Bone marrow smear · 250×250 · 40× oil immersion — 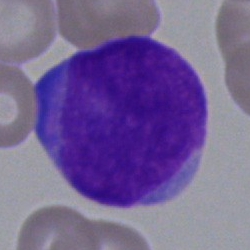
The cell is blast cell.